Bone marrow aspirate smear — 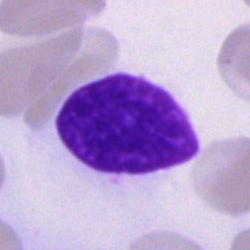 Q: What is shown here?
A: This is an artefact.